Bone marrow aspirate smear; 250×250 px — 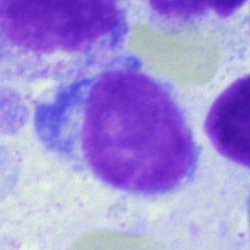Q: What is the morphological classification of this cell?
A: Lymphocyte.